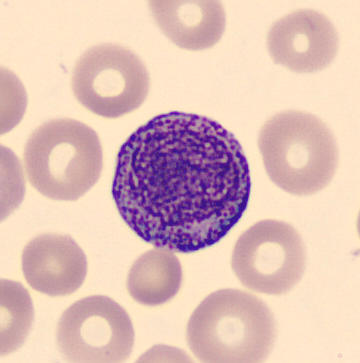 Classification — progranulocyte.